Bone marrow smear:
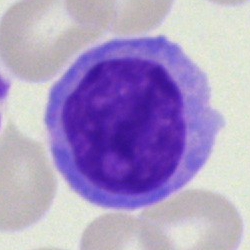

The cell shown is a lymphocyte.